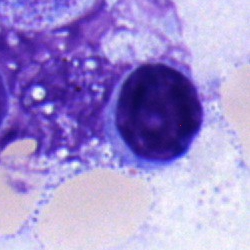Bone marrow aspirate smear, cell at the center — lymphocyte.